Bone marrow smear; 250 by 250 pixels; May-Grünwald-Giemsa stain: 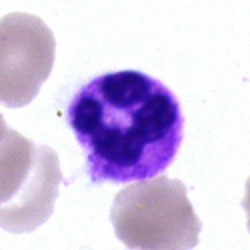 Showing a neutrophil (segmented).